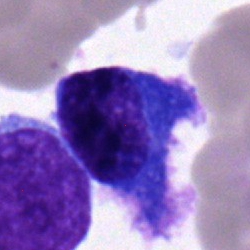 Q: What type of cell is this?
A: A plasmacyte.